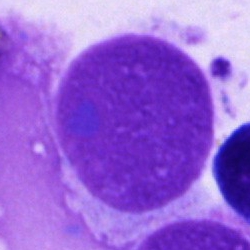Cell type: artefact.